Bone marrow smear — 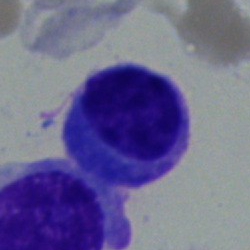

Cell at the center identified as a plasmacyte.